Bone marrow aspirate smear.
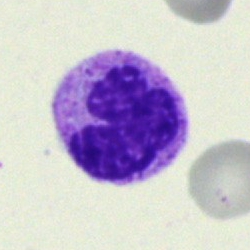
Cell type — band neutrophil.